Bone marrow smear:
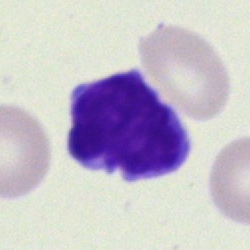 Impression → lymphocyte.